MGG-stained · bone marrow smear
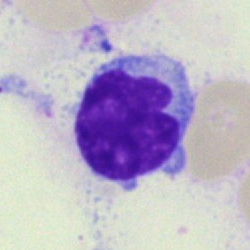 {"cell_type": "lymphocyte", "lineage": "lymphoid"}